Bone marrow smear — 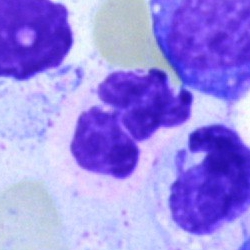

Showing a segmented neutrophil.